Bone marrow smear.
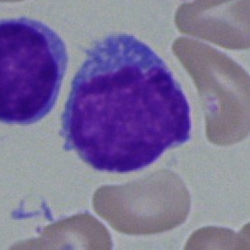Q: What is the morphological classification of this cell?
A: Lymphocyte.